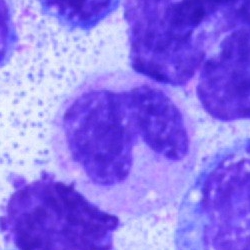

Cell at the center identified as a polymorphonuclear neutrophil.